250×250; bone marrow smear.
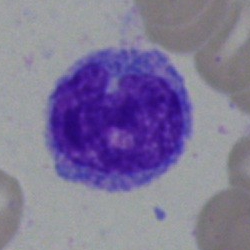
Q: What cell is this?
A: This is a blast.